May-Grünwald-Giemsa stain; bone marrow aspirate smear:
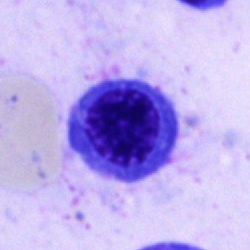 Specimen: bone marrow aspirate smear.
Cell: nucleated red cell.